Bone marrow smear.
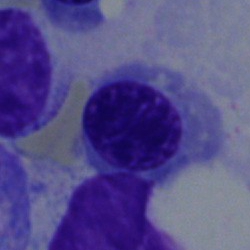 Impression → normoblast.